Cropped around one cell · peripheral blood smear · Romanowsky stain: 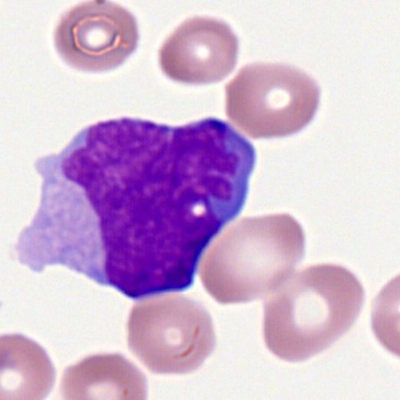

The cell shown is a myeloid blast.